Field centered on one cell; bone marrow smear.
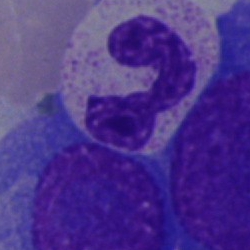Q: What is shown here?
A: A neutrophil (segmented).